Bone marrow smear — 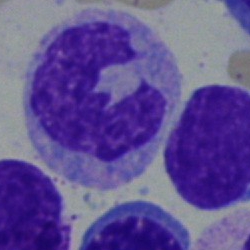
Morphology — monocyte.